Cell of interest centered in the field. Bone marrow aspirate smear
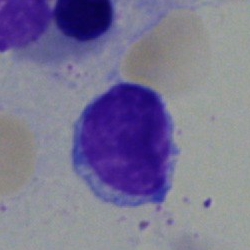
Morphology consistent with a lymphocyte.